Pappenheim-stained. Bone marrow smear — 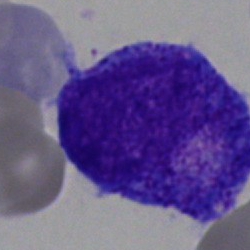Cell = promyelocyte.